May-Grünwald-Giemsa stain · bone marrow aspirate smear.
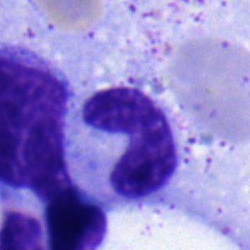Morphology → stab cell.